Bone marrow aspirate smear
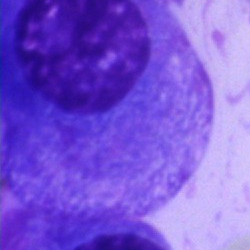

Specimen: bone marrow aspirate smear.
Cell: plasma cell.
Lineage: lymphoid.